Bone marrow smear; May-Grünwald-Giemsa stain.
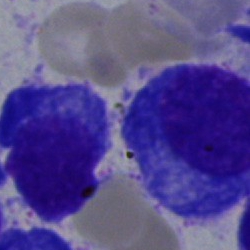

The classification is plasma cell.